Bone marrow smear — 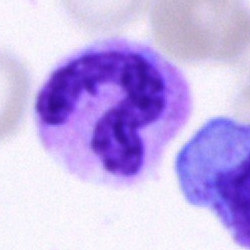
Cell at the center identified as a band-form neutrophil.